Bone marrow smear:
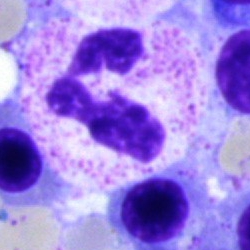
A polymorphonuclear neutrophil.